Bone marrow smear · image size 250×250
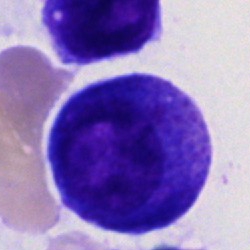 Q: What is the morphological classification of this cell?
A: Promyelocyte.